Bone marrow smear:
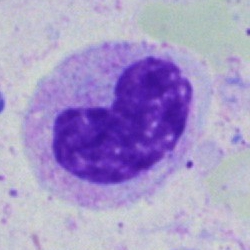Q: What is shown here?
A: It is a metamyelocyte.